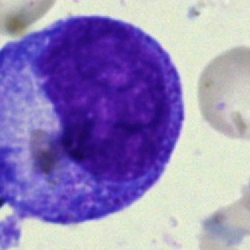
Q: What is shown here?
A: It is a progranulocyte.